Bone marrow smear.
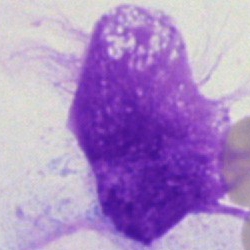Showing an artefact.